MGG-stained; bone marrow aspirate smear:
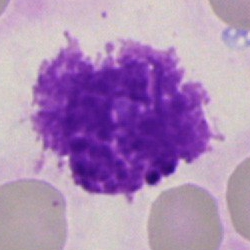 Morphological class = artifact.